Bone marrow aspirate smear · cropped around one cell — 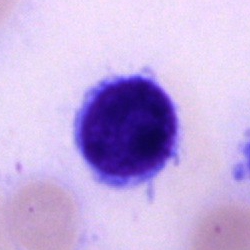

The morphological class is lymphocyte.